Bone marrow aspirate smear · 40× oil immersion — 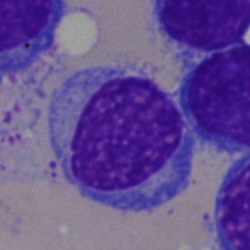

This is a lymphocyte.